Bone marrow smear · cell of interest centered in the field:
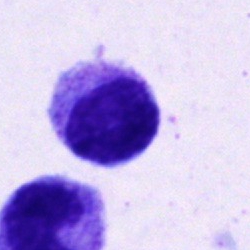
The cell shown is a lymphocyte.